Bone marrow smear:
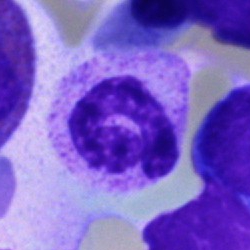

A polymorphonuclear neutrophil.